Bone marrow aspirate smear: 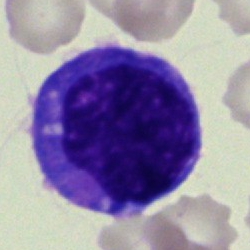
The cell is monocyte.